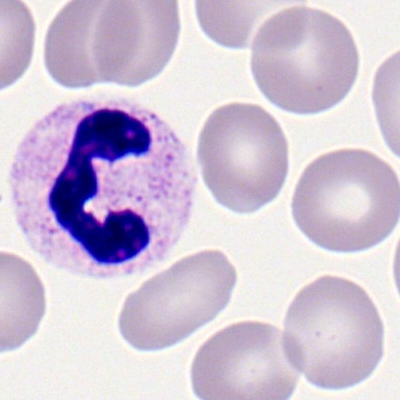 Classification = segmented neutrophil.